Bone marrow smear · May-Grünwald-Giemsa/Pappenheim stain — 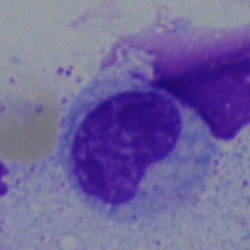
A metamyelocyte.